Bone marrow smear.
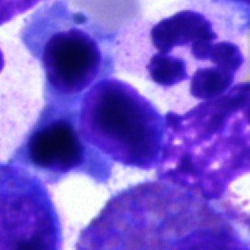

Classification — segmented neutrophil.